Bone marrow smear · May-Grünwald-Giemsa/Pappenheim stain · 250×250:
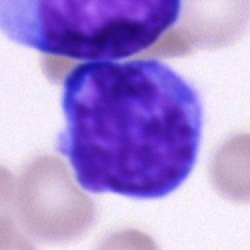 Cell = blast.